100× objective, oil immersion · peripheral blood film: 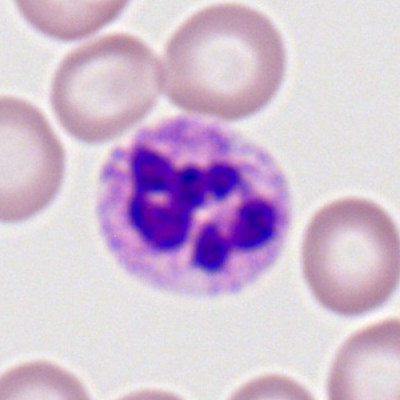
Cell at the center identified as a neutrophil (segmented).